Bone marrow aspirate smear:
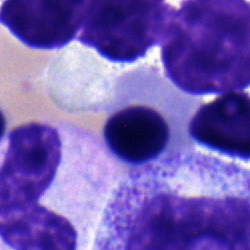

Q: What is shown here?
A: Nucleated red cell.